Bone marrow smear · Pappenheim-stained.
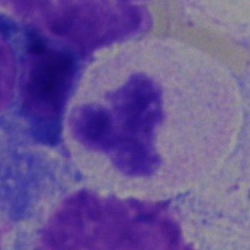Showing a segmented neutrophil.